250 by 250 pixels. Bone marrow smear
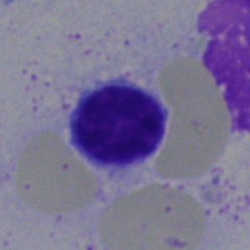A lymphocyte.